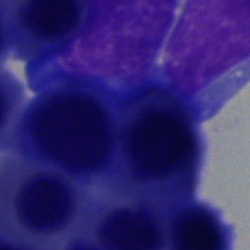Showing a nucleated red cell.